Bone marrow smear:
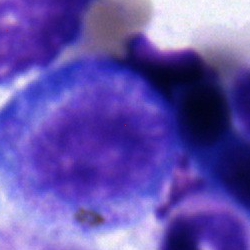 This is a progranulocyte.